May-Grünwald-Giemsa stain. Bone marrow aspirate smear.
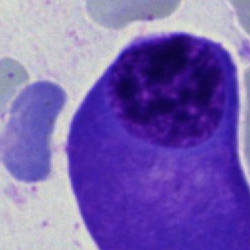Cell: plasmacyte.